Bone marrow smear: 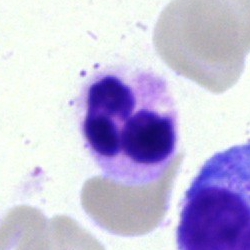The cell type is segmented neutrophil.